Cell of interest centered in the field; bone marrow smear; 40× oil immersion — 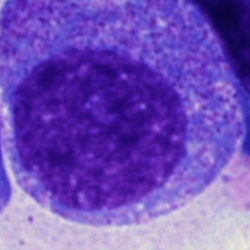Specimen: bone marrow smear.
Classification: progranulocyte.